Pappenheim-stained. Brightfield, 40× oil-immersion objective. Bone marrow smear
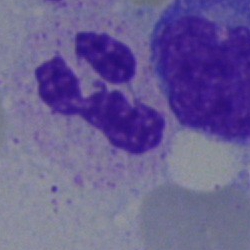
A neutrophil (segmented).